Bone marrow aspirate smear.
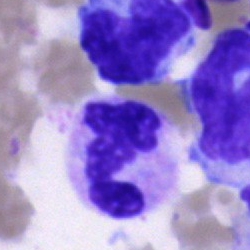 Q: Which cell type is shown here?
A: A neutrophil (segmented).